Bone marrow aspirate smear.
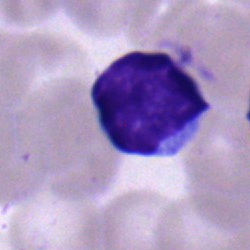

Morphology consistent with a lymphocyte.